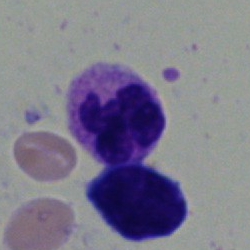Neutrophil (segmented).